Bone marrow smear:
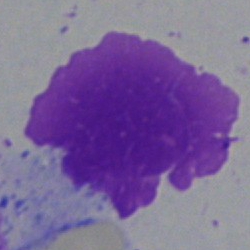This is an artefact.